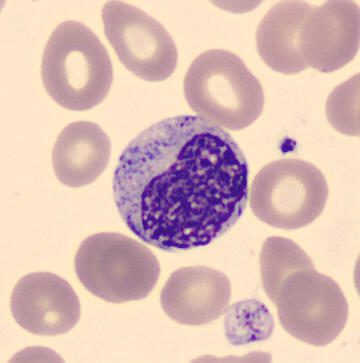Single-cell crop from a peripheral blood smear: myelocyte.